Bone marrow aspirate smear — 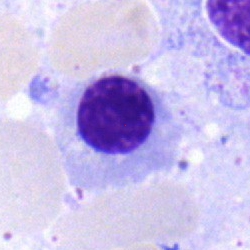Q: What is the morphological classification of this cell?
A: Nucleated red cell.